Image size 400×400. Brightfield, 100× oil-immersion objective. Peripheral blood smear:
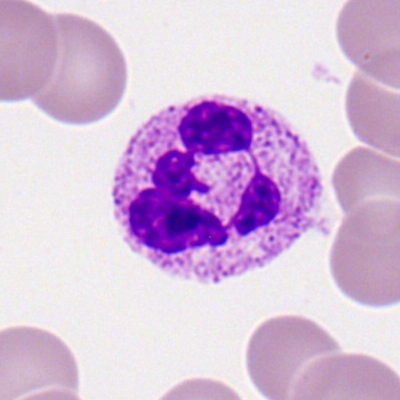 This is a neutrophil (segmented).